Bone marrow aspirate smear; 250×250:
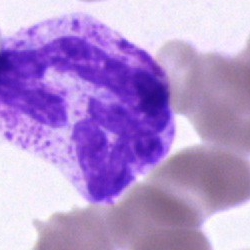
Morphology → segmented neutrophil.